Pappenheim-stained; bone marrow smear; single-cell crop.
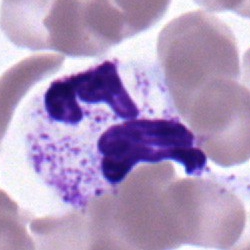

The morphological class is neutrophil (segmented).